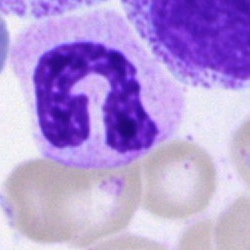Q: Which cell type is shown here?
A: A neutrophil (band).